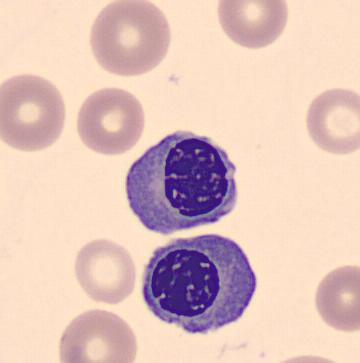

Image: Peripheral blood smear · cropped around one cell. Showing a nucleated red blood cell.